Pappenheim-stained. Bone marrow aspirate smear.
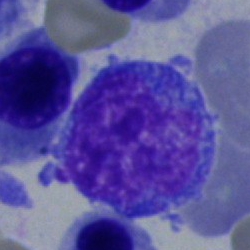
Q: What cell is this?
A: This is a blast.